Bone marrow smear: 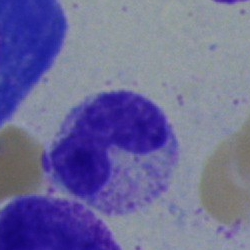

Q: Which cell type is shown here?
A: This is a stab cell.